Bone marrow smear:
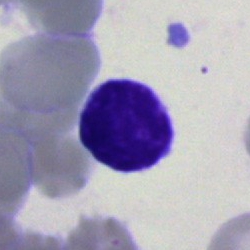
Q: What cell is this?
A: A lymphocyte.